Bone marrow smear.
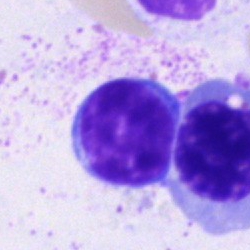
This is a lymphocyte.